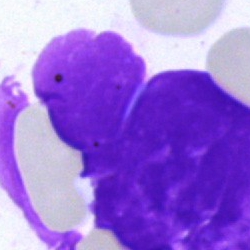
Morphology — artefact.